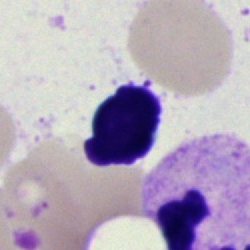Morphological class: artifact.